Bone marrow smear — 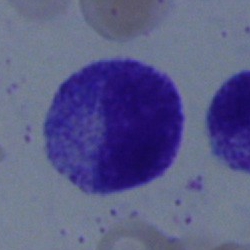

Cell at the center identified as a myelocyte.